Single-cell crop; bone marrow aspirate smear
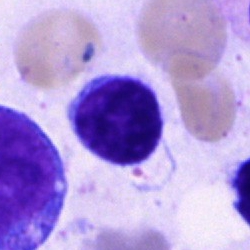 The cell shown is a lymphocyte.